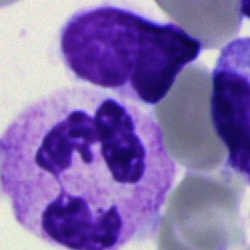

Cell at the center identified as a segmented neutrophil.